May-Grünwald-Giemsa/Pappenheim stain · bone marrow aspirate smear · 250×250 px — 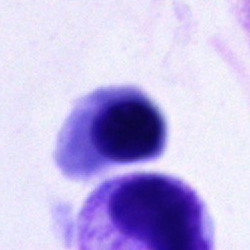 Q: What is the morphological classification of this cell?
A: It is a normoblast.